Bone marrow smear
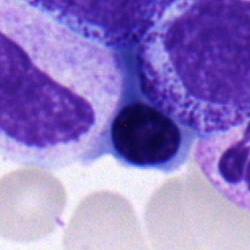Specimen: bone marrow aspirate smear.
Cell: erythroblast.
Lineage: erythroid.